Bone marrow aspirate smear; brightfield microscopy, 40× oil immersion:
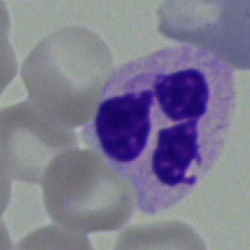

Morphology — neutrophil (segmented).